Bone marrow smear — 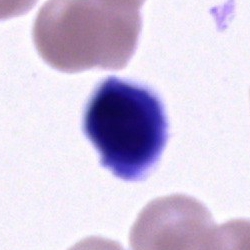Morphological class — unidentifiable cell.